Pappenheim-stained · bone marrow smear.
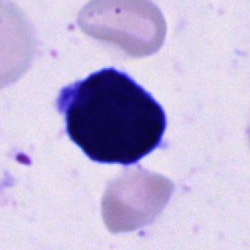
{"cell_type": "unidentifiable cell"}